Bone marrow aspirate smear. Pappenheim-stained.
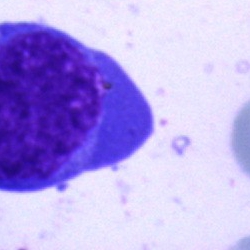 Blast.